Bone marrow aspirate smear · field centered on one cell · Pappenheim-stained
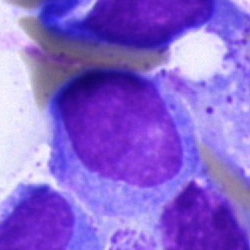Specimen: bone marrow aspirate smear.
Morphological class: blast.